Bone marrow smear. Pappenheim-stained. 250 by 250 pixels — 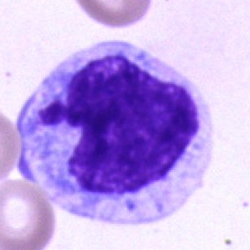 Impression — unidentifiable cell.